Bone marrow aspirate smear. Cell of interest centered in the field — 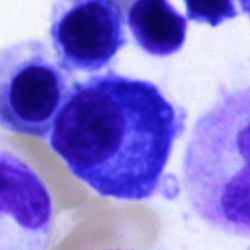

A plasmacyte.